Bone marrow aspirate smear.
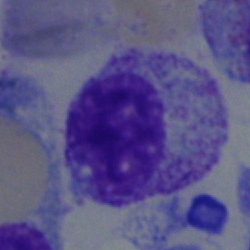Cell type = myelocyte.